250×250 px; bone marrow smear; brightfield, 40× oil-immersion objective
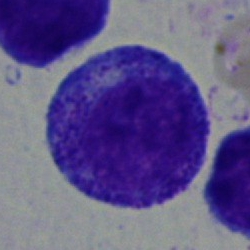 Cell: progranulocyte.